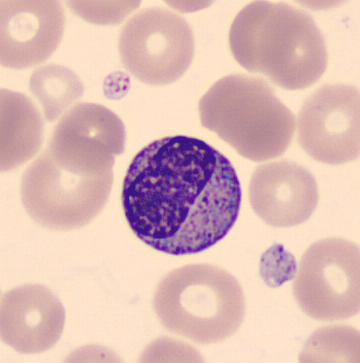
{"cell_type": "metamyelocyte"} Acquisition: Peripheral blood film · 360×363 px · May-Grünwald-Giemsa-stained.